Bone marrow aspirate smear · MGG-stained · 250×250
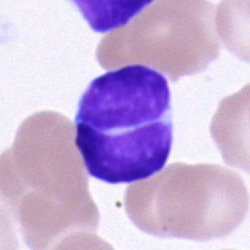

Q: What is the morphological classification of this cell?
A: This is a lymphocyte.